Cell of interest centered in the field; 40× objective, oil immersion; bone marrow smear:
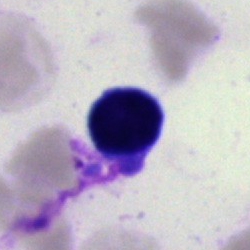 The morphological class is artefact.